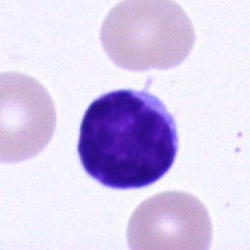{"cell_type": "lymphocyte", "lineage": "lymphoid"}